Single-cell crop · peripheral blood smear — 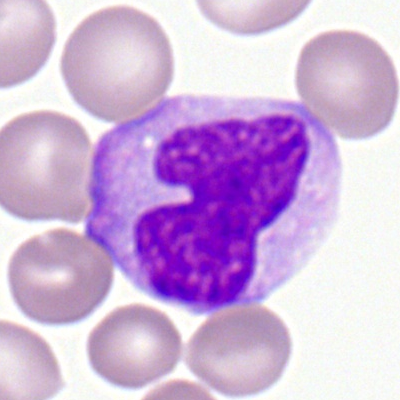

The cell shown is a monocyte.